Single-cell crop; bone marrow aspirate smear; brightfield, 40× oil-immersion objective
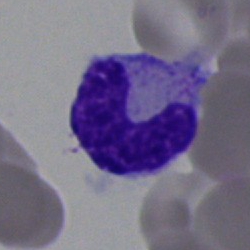A stab cell.